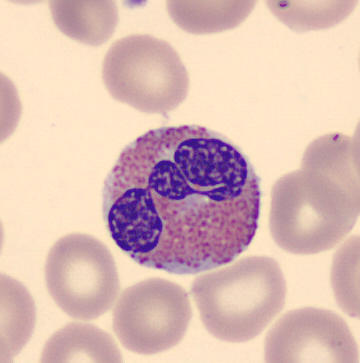
Acquisition: Single-cell crop; MGG-stained; peripheral blood smear. This is an eosinophilic granulocyte.